Bone marrow aspirate smear.
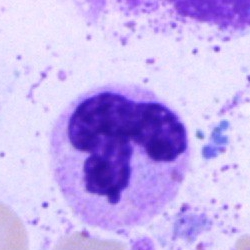This is a segmented neutrophil.